Brightfield, 40× oil-immersion objective; bone marrow smear: 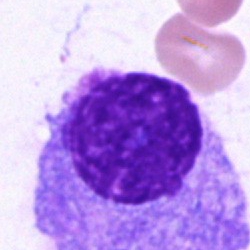
The classification is plasma cell.